Bone marrow smear.
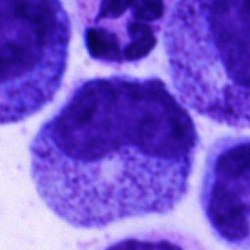

Morphological class — promyelocyte.